Bone marrow aspirate smear:
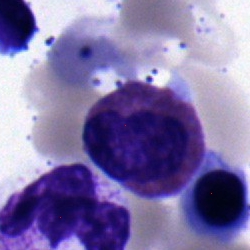

The cell type is eosinophil.